Bone marrow smear: 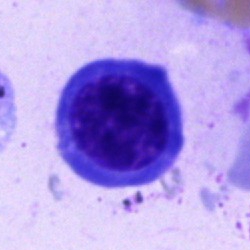Q: What type of cell is this?
A: Nucleated red cell.